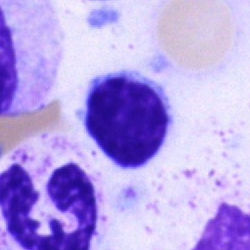Q: Identify the cell.
A: It is a lymphocyte.